Bone marrow aspirate smear.
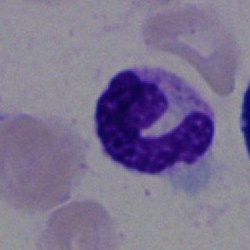

{"cell_type": "neutrophil (segmented)"}